Cropped around one cell. Peripheral blood film
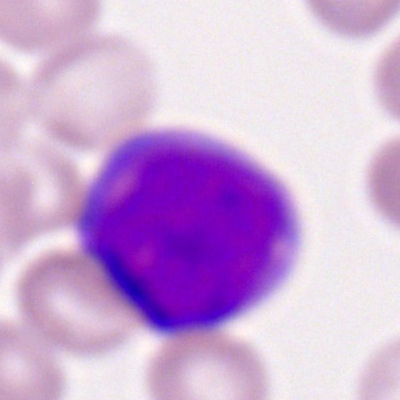 Classification = myeloid blast.